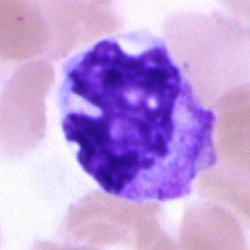 Specimen: bone marrow aspirate smear.
Classification: monocyte.
Lineage: myeloid.